Cropped around one cell. Bone marrow smear:
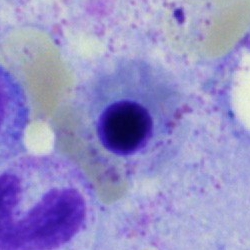Classification = nucleated red cell.